Cropped around one cell; bone marrow smear.
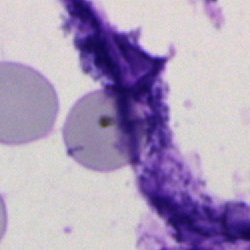
The cell type is artifact.